Bone marrow aspirate smear
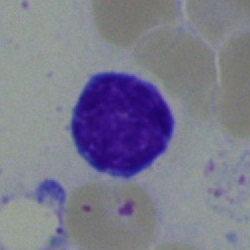 Q: What is shown here?
A: It is a lymphocyte.